Peripheral blood film · single-cell crop · image size 400×400:
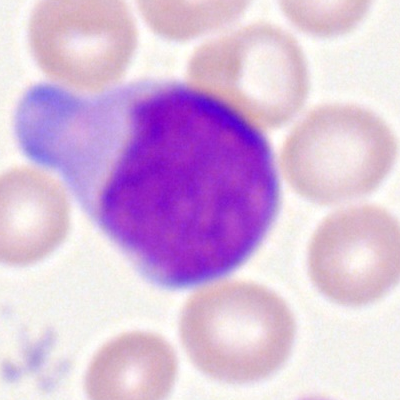

{"cell_type": "myeloid blast", "lineage": "myeloid"}